Bone marrow smear. Cell of interest centered in the field.
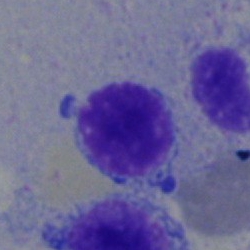Classification = lymphocyte.